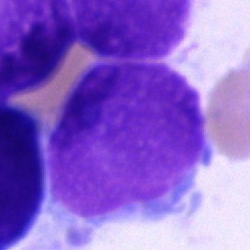 Bone marrow aspirate smear, cell at the center — artifact.